MGG-stained · cropped around one cell · bone marrow smear.
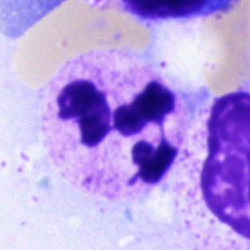Showing a segmented neutrophil.